Bone marrow smear — 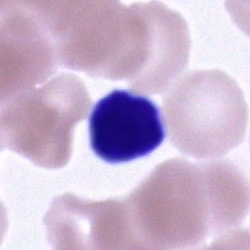 {"cell_type": "lymphocyte", "lineage": "lymphoid"}